MGG-stained. Image size 250×250. Bone marrow aspirate smear
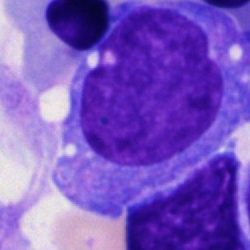 A blast.